Image size 250×250. Bone marrow smear.
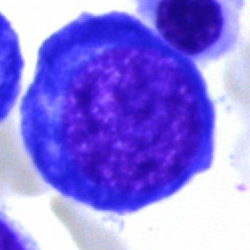 Q: Identify the cell.
A: This is an erythroblast.